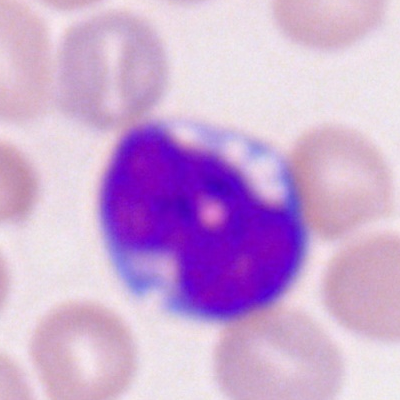Peripheral blood film, cell at the center — myeloid blast.